Bone marrow aspirate smear.
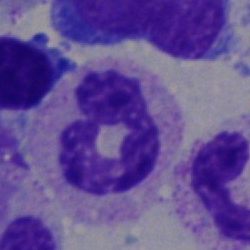 Showing a neutrophil (segmented).